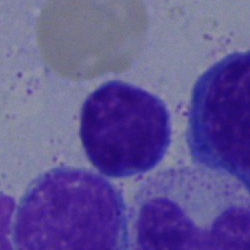
Morphology consistent with a lymphocyte.